Bone marrow smear — 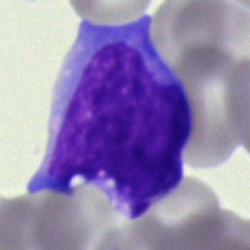

Morphology — blast.